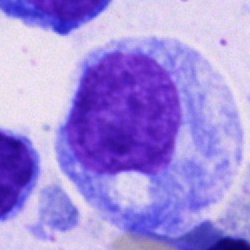Specimen: bone marrow aspirate smear.
Cell: promyelocyte.